Bone marrow smear
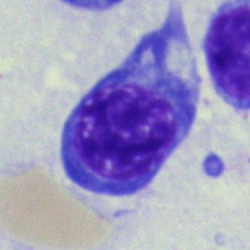Cell type: nucleated red blood cell.